Bone marrow smear
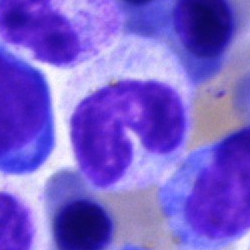 Q: What cell is this?
A: Band neutrophil.